Bone marrow aspirate smear
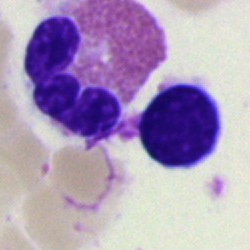 The classification is eosinophilic granulocyte.